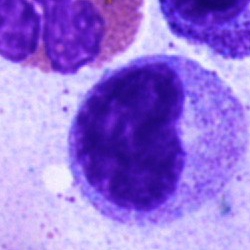 Morphology consistent with a myelocyte.